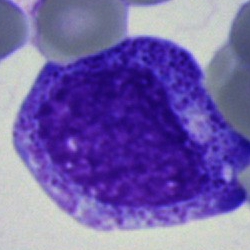
This is a promyelocyte.